Bone marrow smear; MGG-stained — 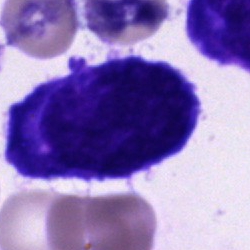 Q: What cell is this?
A: Unidentifiable cell.